Romanowsky stain; 400×400 px; peripheral blood film:
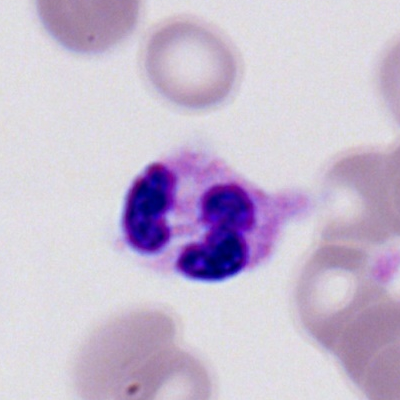

Morphological class — polymorphonuclear neutrophil.